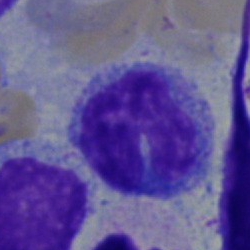The cell is monocyte.